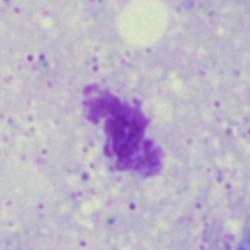
Bone marrow smear showing an artifact.